250×250 · bone marrow aspirate smear · 40× oil immersion: 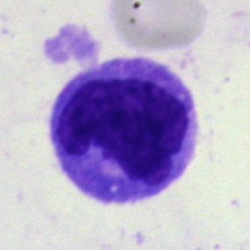
Q: Which cell type is shown here?
A: A monocyte.